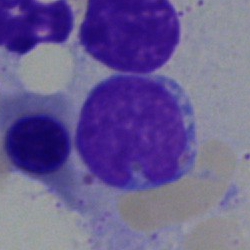
Q: Which cell type is shown here?
A: A lymphocyte.